Single-cell crop. Brightfield, 40× oil-immersion objective. Bone marrow smear:
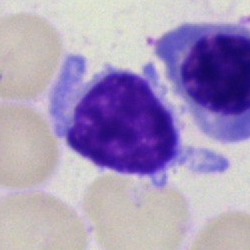
Morphology — lymphocyte.